Bone marrow smear
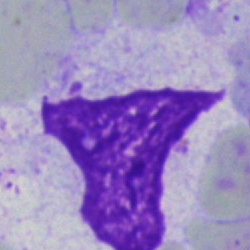

Classification — artefact.